Bone marrow aspirate smear. 250 by 250 pixels.
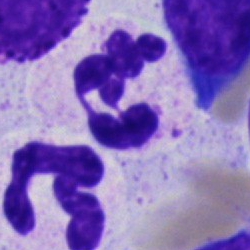
Impression → neutrophil (segmented).